May-Grünwald-Giemsa stain; bone marrow smear
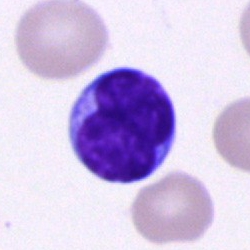 Impression → lymphocyte.